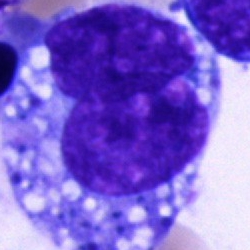

Morphological class — unidentifiable cell.